May-Grünwald-Giemsa/Pappenheim stain. Bone marrow smear — 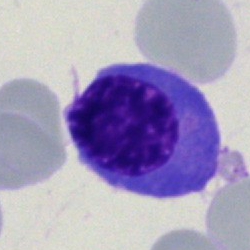
Impression — nucleated red blood cell.